Bone marrow aspirate smear — 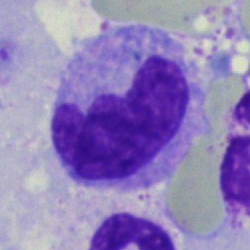{"cell_type": "monocyte", "lineage": "myeloid"}